Bone marrow aspirate smear.
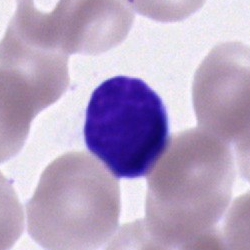The cell is lymphocyte.